Bone marrow smear.
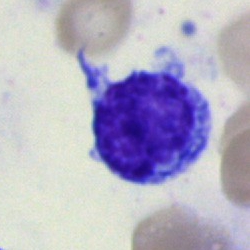
{"cell_type": "lymphocyte", "lineage": "lymphoid"}